Bone marrow smear; brightfield, 40× oil-immersion objective:
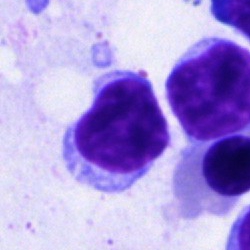

Showing a lymphocyte.